Bone marrow smear. Single-cell crop
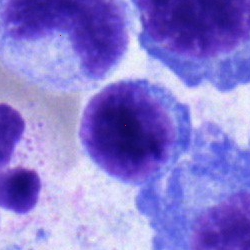

Cell type = lymphocyte.